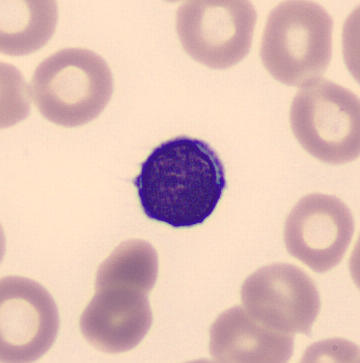
Peripheral blood smear; 360×363 px.
Cell type = lymphocyte.